Bone marrow aspirate smear. May-Grünwald-Giemsa/Pappenheim stain
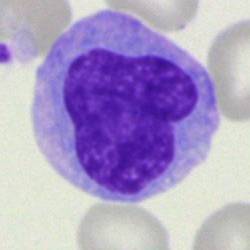
Morphological class: monocyte.